250 by 250 pixels · bone marrow aspirate smear — 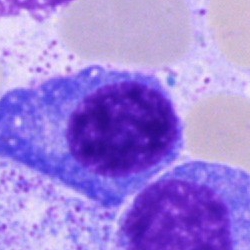
A plasma cell.